250×250; bone marrow smear — 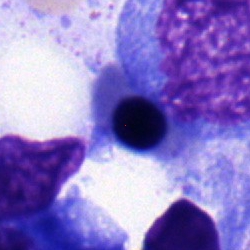

Specimen: bone marrow smear.
Cell type: normoblast.
Lineage: erythroid.